Peripheral blood film:
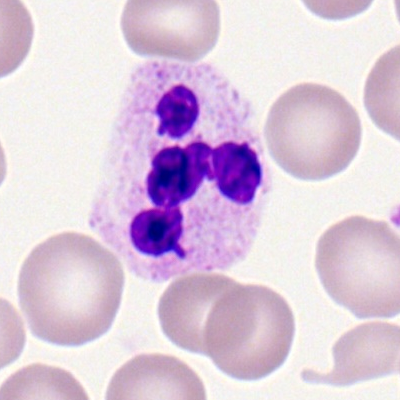

Q: Identify the cell.
A: This is a polymorphonuclear neutrophil.